Bone marrow aspirate smear · single-cell crop: 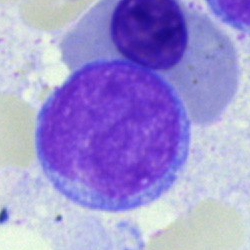

The cell is blast.